Field centered on one cell; bone marrow aspirate smear: 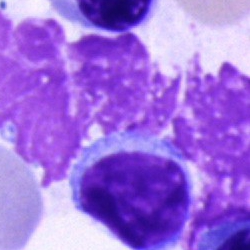Showing a lymphocyte.